Bone marrow aspirate smear
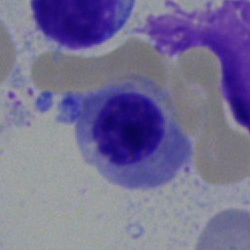 This is an erythroblast.